Bone marrow aspirate smear: 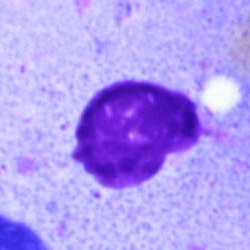
Morphological class: artifact.